Bone marrow aspirate smear.
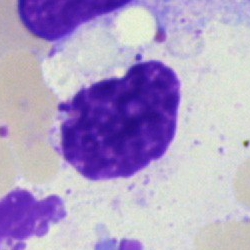

The cell shown is an artefact.